Peripheral blood smear:
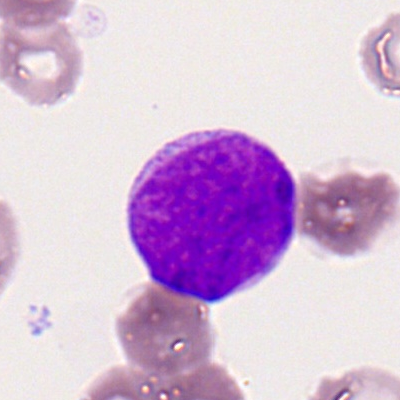 {"cell_type": "myeloblast", "lineage": "myeloid"}